Bone marrow aspirate smear · 250 by 250 pixels: 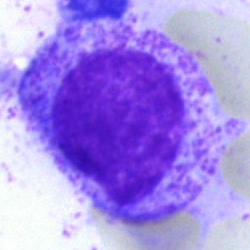

Cell at the center identified as a myelocyte.